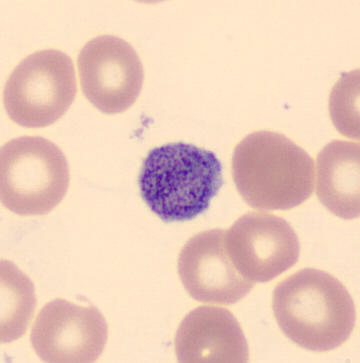

Specimen: peripheral blood smear.
Cell type: platelet.
Image: MGG stain. CellaVision DM96.